MGG-stained · bone marrow smear — 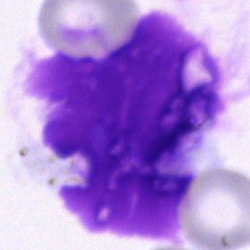

Q: What type of cell is this?
A: A blast.